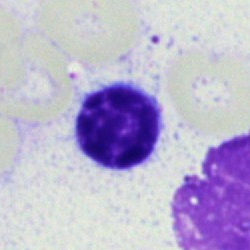
The cell is lymphocyte.